Bone marrow aspirate smear
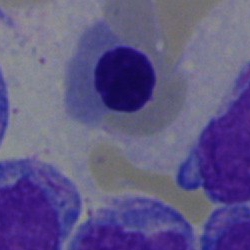

Morphology — nucleated red cell.